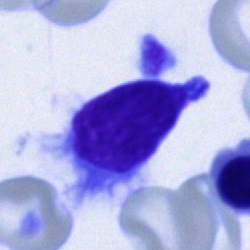Bone marrow smear showing a lymphocyte.